Bone marrow aspirate smear.
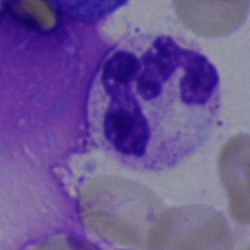
Cell type — neutrophil (segmented).